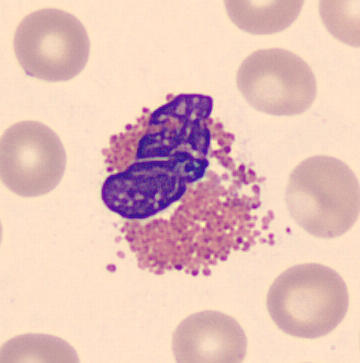Peripheral blood film · MGG-stained. {"cell_type": "eosinophilic granulocyte", "lineage": "myeloid"}